250×250. Bone marrow aspirate smear.
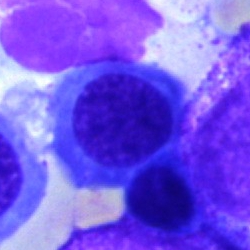Cell type — nucleated red cell.